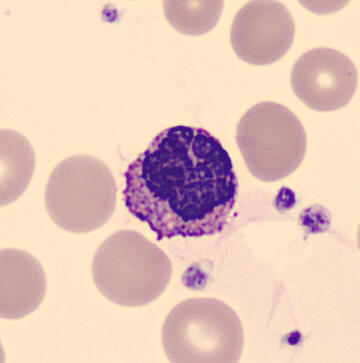 Specimen: peripheral blood smear.
Cell: basophil.
Lineage: myeloid.